Bone marrow smear — 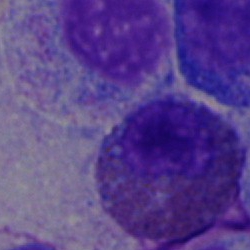Specimen: bone marrow aspirate smear.
Morphological class: eosinophil.